Single-cell crop; bone marrow smear.
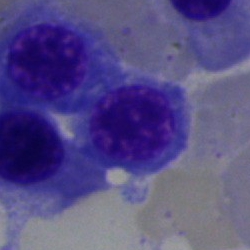

Cell type = nucleated red cell.